Bone marrow smear: 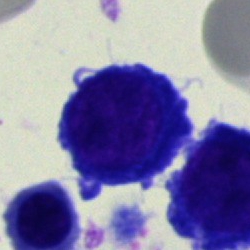
{"cell_type": "lymphocyte", "lineage": "lymphoid"}